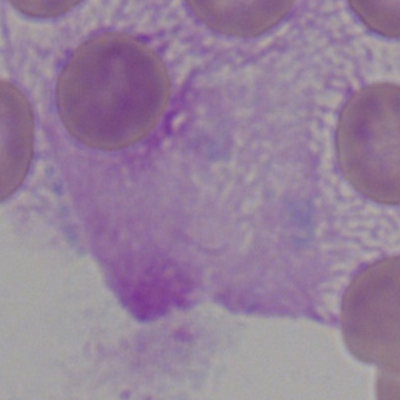 The morphological class is smudge cell.